250 by 250 pixels · bone marrow aspirate smear.
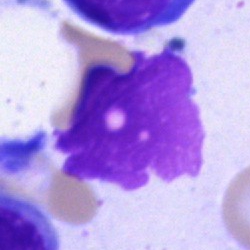
Classification — artefact.